Peripheral blood film · 400×400 · cell of interest centered in the field.
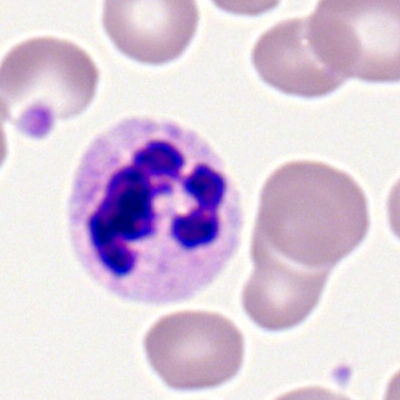

The cell shown is a segmented neutrophil.